Bone marrow smear.
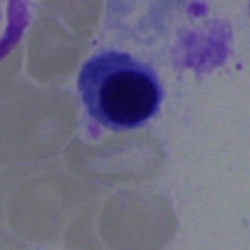Impression — nucleated red cell.